Bone marrow aspirate smear; 250 by 250 pixels; May-Grünwald-Giemsa/Pappenheim stain:
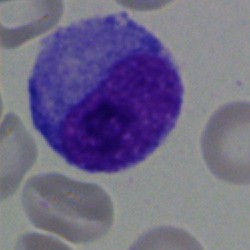Specimen: bone marrow smear.
Cell type: progranulocyte.
Lineage: myeloid.